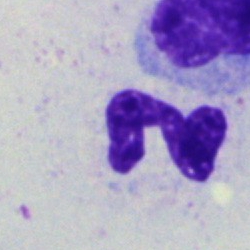Morphological class — polymorphonuclear neutrophil.